Cell of interest centered in the field · bone marrow aspirate smear
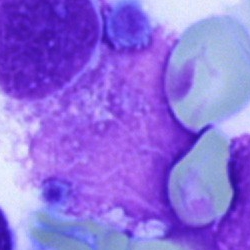 Morphology consistent with an artefact.